Bone marrow aspirate smear. May-Grünwald-Giemsa/Pappenheim stain — 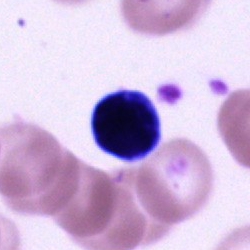

Morphology → unidentifiable cell.